Peripheral blood film; cropped around one cell: 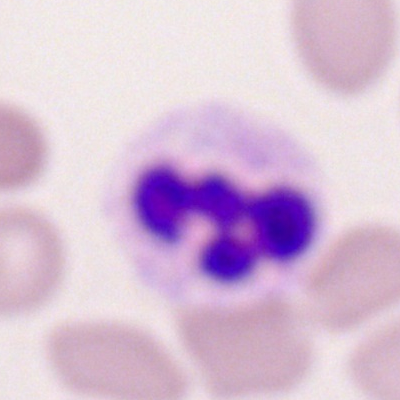 Q: What is the morphological classification of this cell?
A: It is a polymorphonuclear neutrophil.